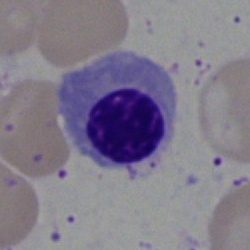
Cell: erythroblast.